Bone marrow smear; MGG-stained: 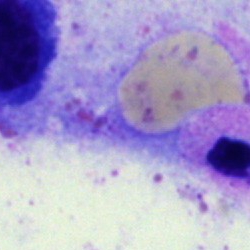Q: What is shown here?
A: This is an artefact.